Bone marrow smear — 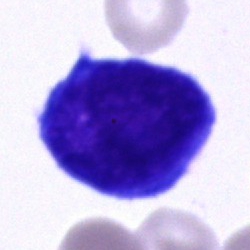 Q: What is shown here?
A: Blast cell.